Bone marrow smear:
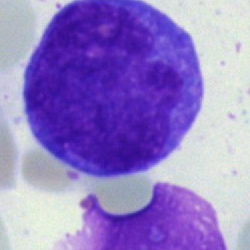

Specimen: bone marrow aspirate smear.
Cell: monocyte.
Lineage: myeloid.